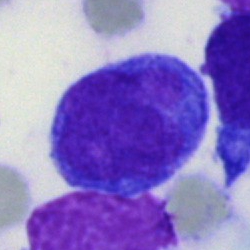
Q: What is the morphological classification of this cell?
A: It is a blast.